Bone marrow aspirate smear: 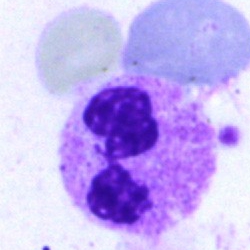

Showing a segmented neutrophil.